Bone marrow smear:
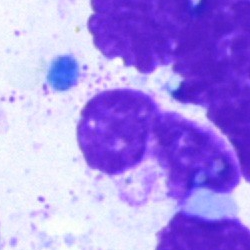
The cell shown is an artifact.